Bone marrow aspirate smear; single-cell crop: 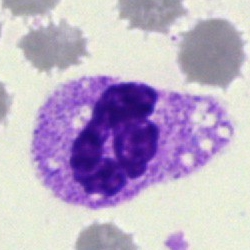
Specimen: bone marrow smear.
Cell type: neutrophil (segmented).
Lineage: myeloid.